Bone marrow smear.
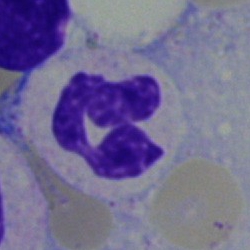 Polymorphonuclear neutrophil.